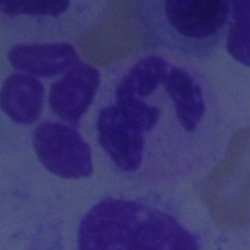 Showing a polymorphonuclear neutrophil.